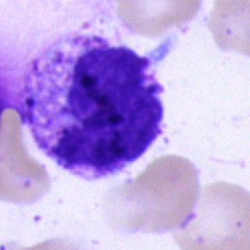 Bone marrow smear showing a basophilic granulocyte.